Bone marrow smear; 250×250 px
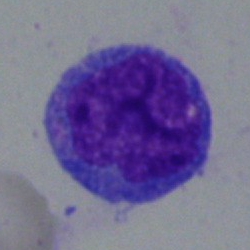Classification — blast.